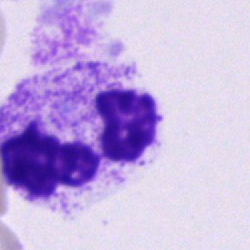

{"cell_type": "neutrophil (segmented)", "lineage": "myeloid"}